Bone marrow smear · Pappenheim-stained · 40× objective, oil immersion.
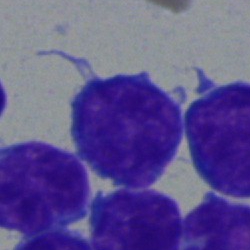 Q: What is shown here?
A: A lymphocyte.